Brightfield, 40× oil-immersion objective · bone marrow smear.
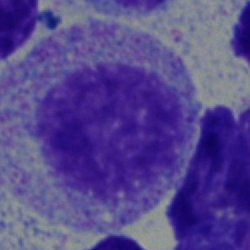 Impression → myelocyte.